Bone marrow aspirate smear:
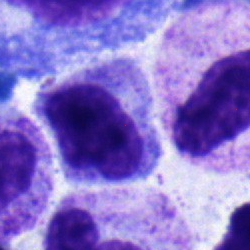
The cell shown is a myelocyte.